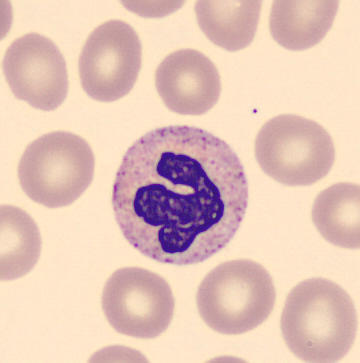
{"cell_type": "polymorphonuclear neutrophil", "lineage": "myeloid"}
Preparation: Peripheral blood film.